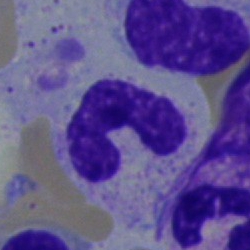Q: What is shown here?
A: This is a neutrophil (band).